Bone marrow aspirate smear:
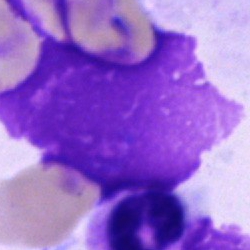
Morphological class = artefact.